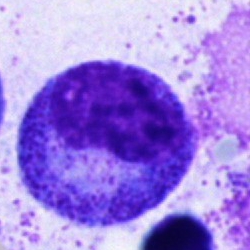Q: What is shown here?
A: A promyelocyte.